250×250 px · bone marrow smear: 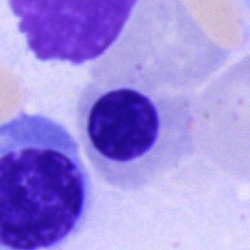Morphology consistent with an erythroblast.